Bone marrow aspirate smear. Field centered on one cell — 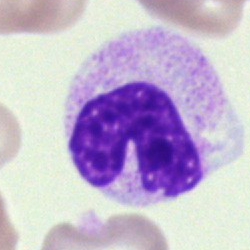
Morphology — stab cell.